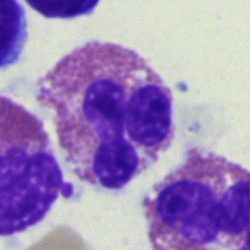
Specimen: bone marrow aspirate smear.
Morphological class: eosinophilic granulocyte.
Lineage: myeloid.